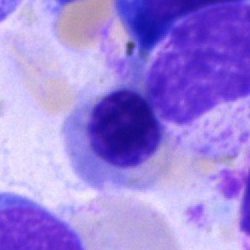 The cell is normoblast.